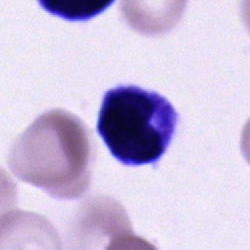
Morphology — unidentifiable cell.